Bone marrow aspirate smear: 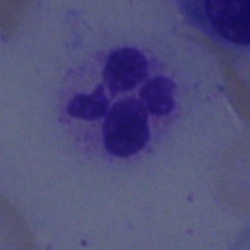 Morphology consistent with a neutrophil (segmented).